Bone marrow smear
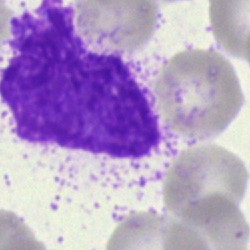
This is an artifact.